250×250 px; bone marrow smear
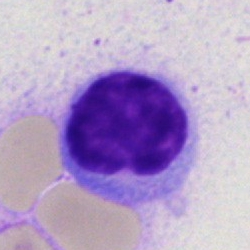

{"cell_type": "lymphocyte", "lineage": "lymphoid"}